Bone marrow smear
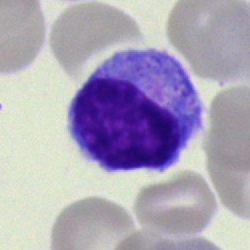Q: What type of cell is this?
A: Lymphocyte.